Bone marrow aspirate smear
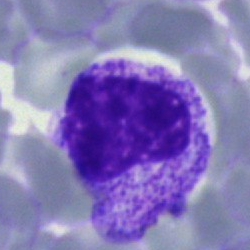

Q: What is the morphological classification of this cell?
A: A myelocyte.